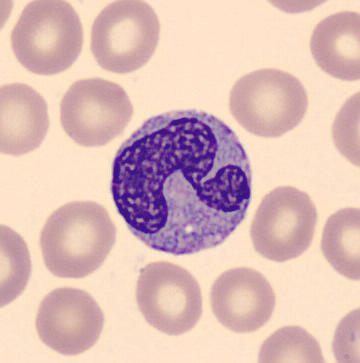

Q: What type of cell is this?
A: A monocyte. Acquisition: Peripheral blood film · field centered on one cell.